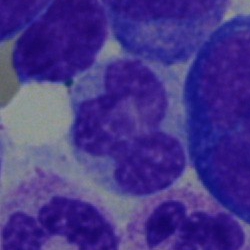The cell type is monocyte.